Bone marrow aspirate smear; 40× oil immersion; Pappenheim-stained.
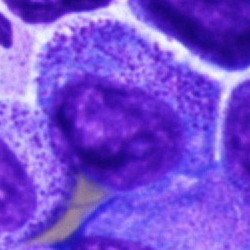

Morphology consistent with a promyelocyte.